Peripheral blood smear · 100× objective, oil immersion
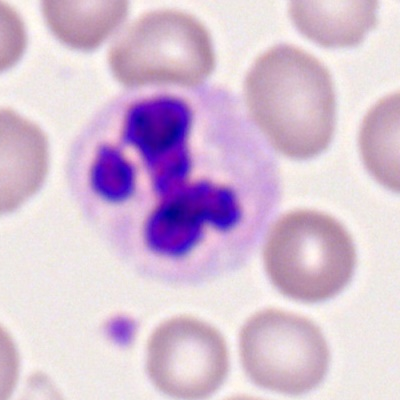Q: What is shown here?
A: It is a segmented neutrophil.